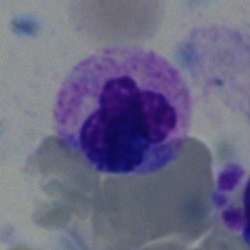 Impression — neutrophil (segmented).